Bone marrow aspirate smear.
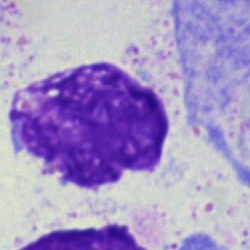Cell = artefact.